Bone marrow aspirate smear · MGG-stained — 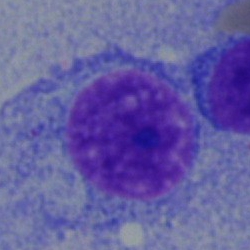

Q: What is shown here?
A: A plasmacyte.